Bone marrow aspirate smear: 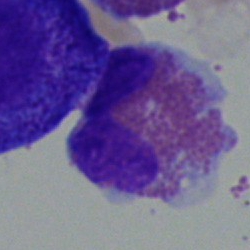An eosinophilic granulocyte.